Bone marrow aspirate smear. May-Grünwald-Giemsa/Pappenheim stain — 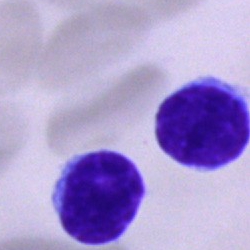 Showing a lymphocyte.